Bone marrow smear. Field centered on one cell.
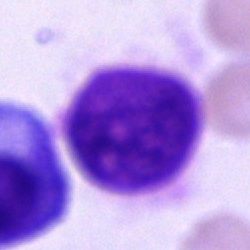Showing an artefact.